Bone marrow smear.
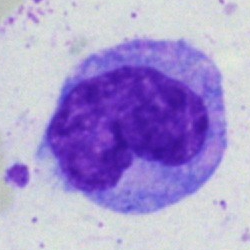

Cell type: monocyte.